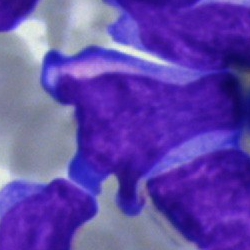Single-cell crop from a bone marrow smear: blast.